Bone marrow aspirate smear. 250×250 px
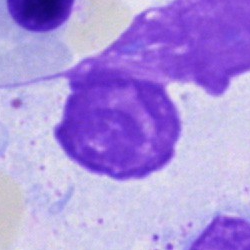 Classification — artifact.